Single-cell crop. Image size 250×250. Bone marrow aspirate smear.
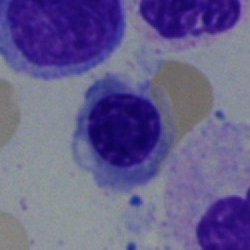 Classification: normoblast.